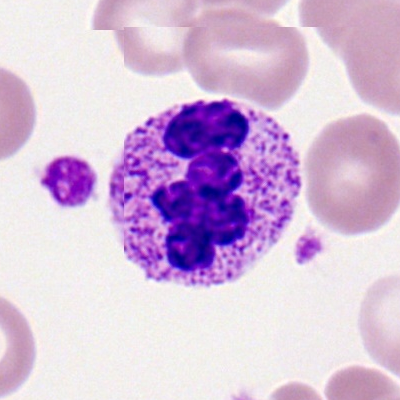 Segmented neutrophil.